Bone marrow aspirate smear: 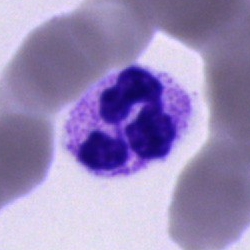

Q: What cell is this?
A: This is a polymorphonuclear neutrophil.